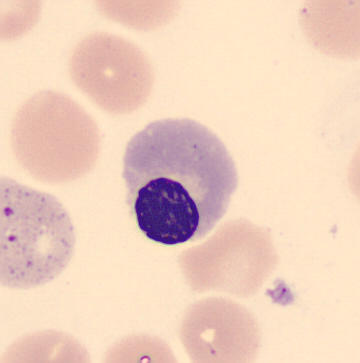 Impression → normoblast.